Bone marrow smear — 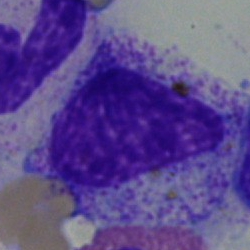

Specimen: bone marrow smear.
Classification: myelocyte.
Lineage: myeloid.